Bone marrow smear; May-Grünwald-Giemsa stain — 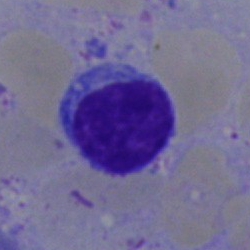Q: What cell is this?
A: A lymphocyte.